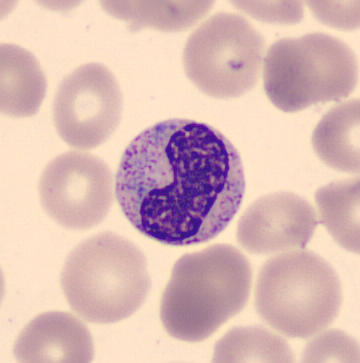{"cell_type": "band neutrophil", "lineage": "myeloid"} Peripheral blood film.